Brightfield, 40× oil-immersion objective; bone marrow smear — 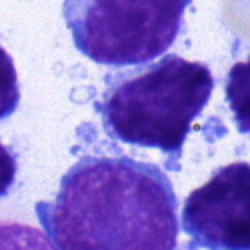 Cell type = lymphocyte.